Bone marrow aspirate smear: 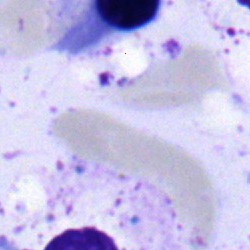
Cell type = erythroblast.